Bone marrow aspirate smear · 250 by 250 pixels.
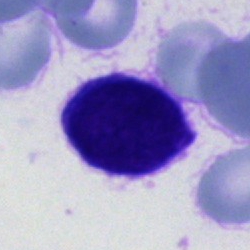
Morphology — unidentifiable cell.